Bone marrow aspirate smear:
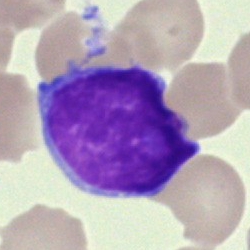 Morphology → lymphocyte.